Bone marrow aspirate smear — 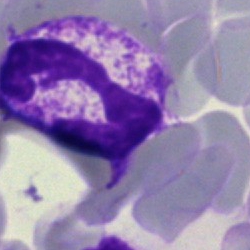

The cell shown is a segmented neutrophil.